Bone marrow smear: 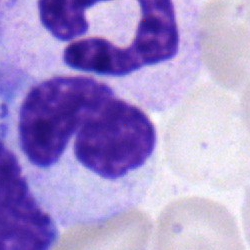

Q: Which cell type is shown here?
A: A band neutrophil.